Bone marrow smear — 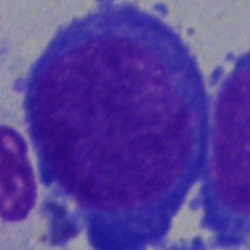

Pronormoblast.